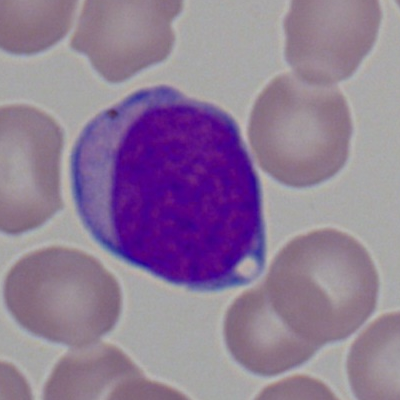 A myeloid blast on a peripheral blood smear.